Bone marrow aspirate smear
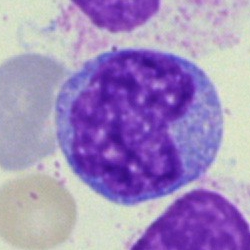Monocyte.